May-Grünwald-Giemsa stain; 250×250 px; bone marrow smear: 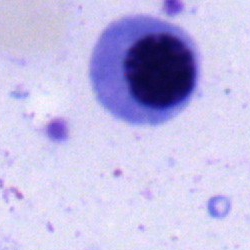Cell type: erythroblast.